Bone marrow aspirate smear. May-Grünwald-Giemsa/Pappenheim stain:
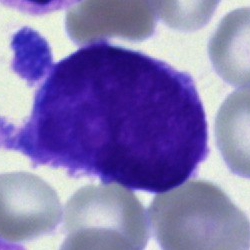The cell shown is a blast.